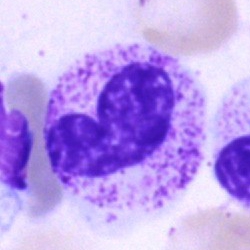This is a metamyelocyte.